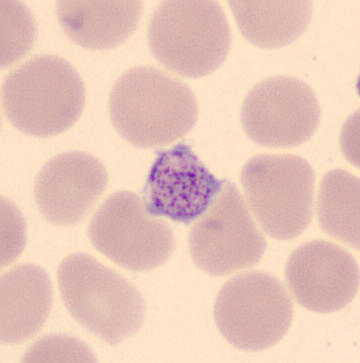

The morphological class is platelet (thrombocyte).
Peripheral blood smear.